Bone marrow smear.
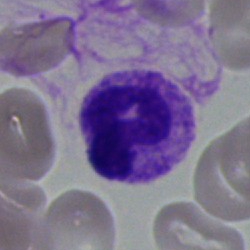

Specimen: bone marrow aspirate smear.
Morphological class: polymorphonuclear neutrophil.